Bone marrow smear.
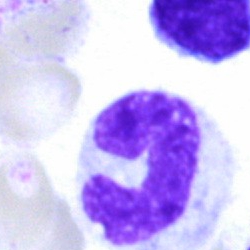 {"cell_type": "band neutrophil", "lineage": "myeloid"}